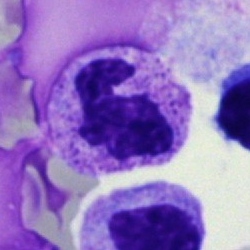 Specimen: bone marrow aspirate smear.
Morphological class: neutrophil (segmented).
Lineage: myeloid.